Bone marrow aspirate smear: 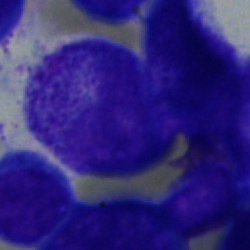The cell shown is a myelocyte.